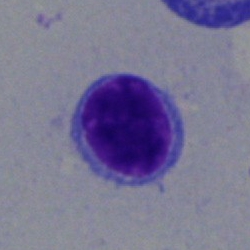
Cell: lymphocyte.